Bone marrow aspirate smear
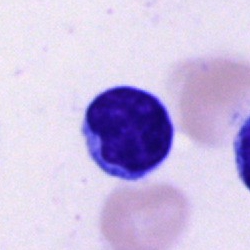

A lymphocyte.